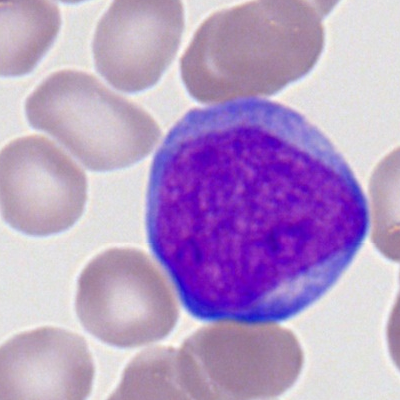
{"cell_type": "myeloblast", "lineage": "myeloid"}